Bone marrow smear · May-Grünwald-Giemsa stain · 40× objective, oil immersion: 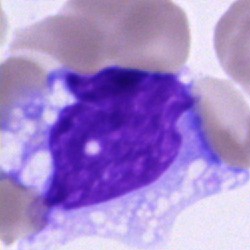
Q: Which cell type is shown here?
A: Monocyte.